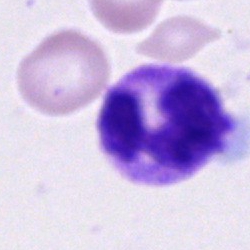 Showing a neutrophil (segmented).